Brightfield microscopy, 40× oil immersion; bone marrow smear — 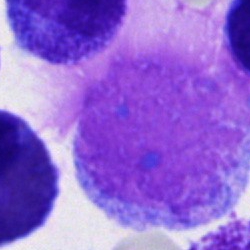

The cell shown is an artefact.